Peripheral blood smear. Romanowsky-stained — 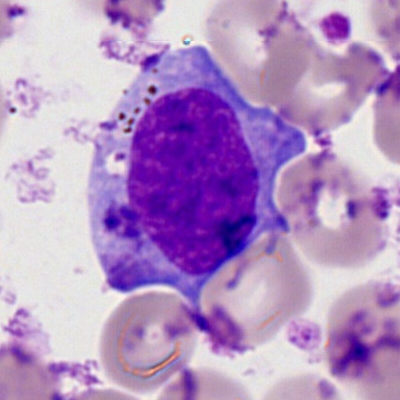Classification: myeloblast.